Bone marrow aspirate smear — 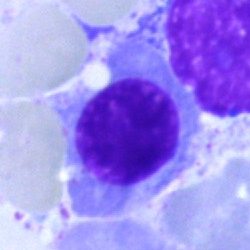
A nucleated red blood cell.